Bone marrow smear
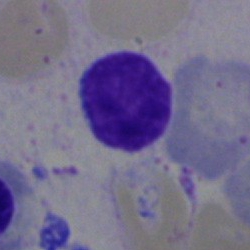Morphology consistent with a lymphocyte.